Bone marrow smear · MGG-stained
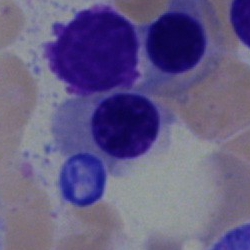

Cell at the center identified as a normoblast.